Bone marrow smear:
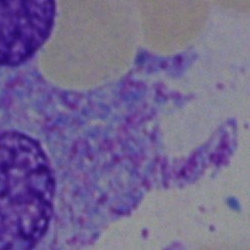

An artifact.